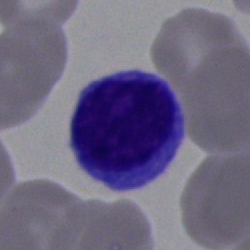 Morphology — lymphocyte.